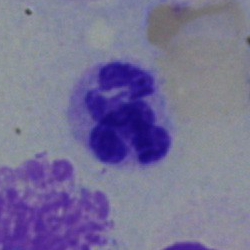 Classification = segmented neutrophil.